Bone marrow smear · 250×250 px · May-Grünwald-Giemsa stain — 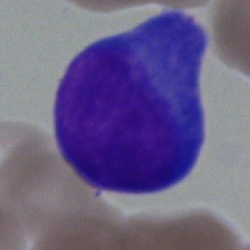

This is a blast.